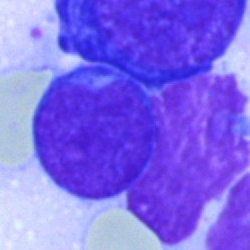
{"cell_type": "blast"}